Bone marrow smear.
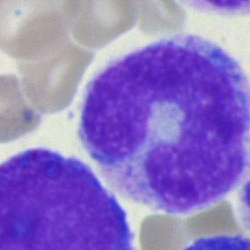 Impression — monocyte.